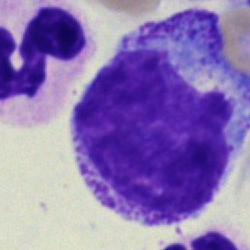

{"cell_type": "progranulocyte"}